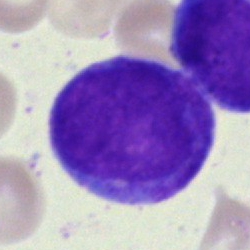
Morphology consistent with a promyelocyte.